Bone marrow smear.
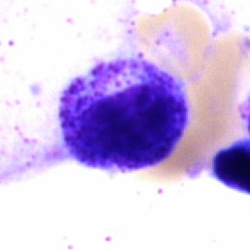

Impression → myelocyte.